Bone marrow smear; image size 250×250; field centered on one cell.
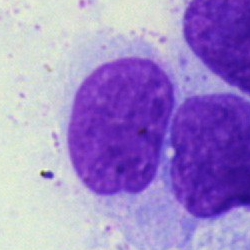 Artefact.